250×250. Bone marrow aspirate smear
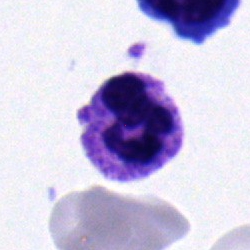

Specimen: bone marrow smear.
Cell type: segmented neutrophil.
Lineage: myeloid.